Peripheral blood film:
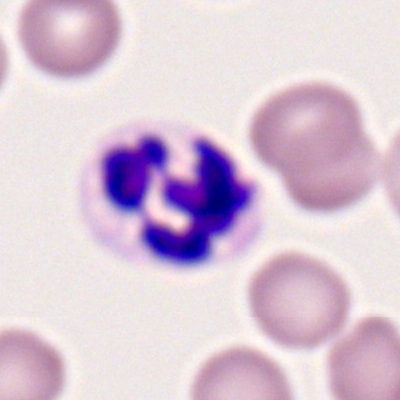This is a polymorphonuclear neutrophil.